Bone marrow aspirate smear:
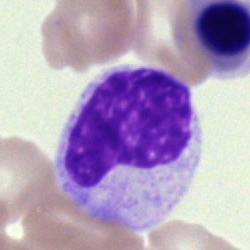Morphology consistent with a myelocyte.